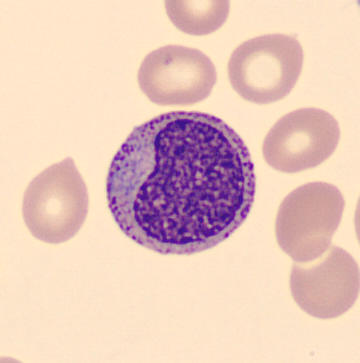

Identified as a metamyelocyte.

Image: 360×363 px; peripheral blood smear.